Bone marrow aspirate smear. 250 by 250 pixels:
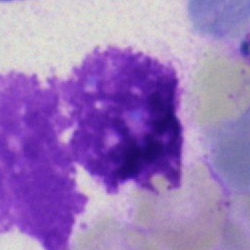Q: What is shown here?
A: It is an artifact.